Bone marrow aspirate smear — 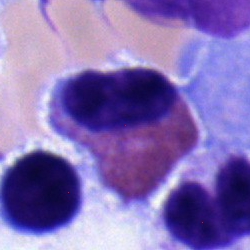
The cell shown is an eosinophilic granulocyte.